Peripheral blood smear · 400×400 px · M8 digital microscope (Precipoint), 100× oil immersion:
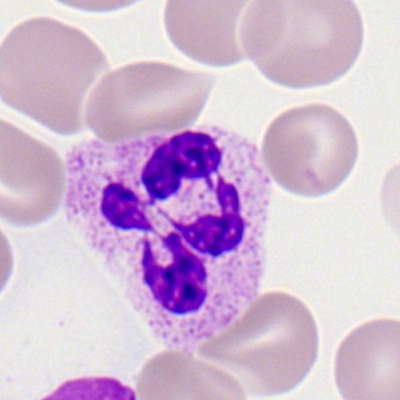 Cell = neutrophil (segmented).